Bone marrow aspirate smear:
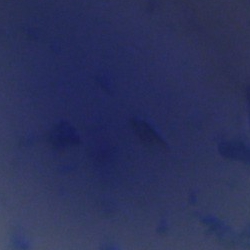

Q: What is shown here?
A: This is an artifact.